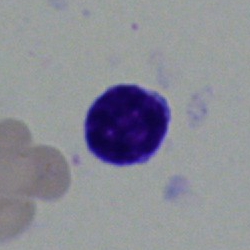Morphological class = lymphocyte.